Bone marrow aspirate smear
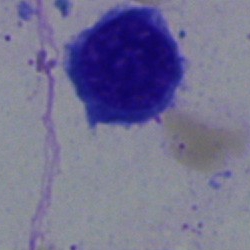

Specimen: bone marrow aspirate smear.
Classification: nucleated red cell.
Lineage: erythroid.